Brightfield microscopy, 40× oil immersion · bone marrow aspirate smear · image size 250×250
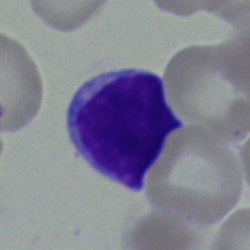
Cell at the center identified as a lymphocyte.